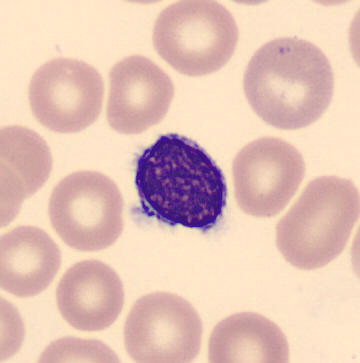

This is a lymphocyte.
Peripheral blood film · cropped around one cell.